Single-cell crop. Bone marrow smear.
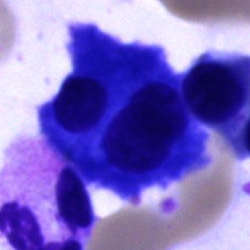
Morphology consistent with a plasma cell.